Image size 250×250 · bone marrow aspirate smear.
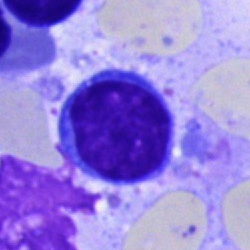Specimen: bone marrow smear.
Morphological class: lymphocyte.
Lineage: lymphoid.